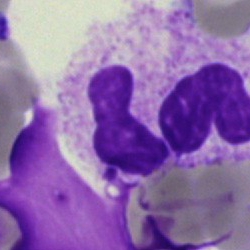
The morphological class is neutrophil (segmented).